Image size 250×250 · bone marrow smear · 40× objective, oil immersion: 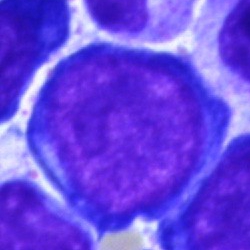Cell type: pronormoblast.